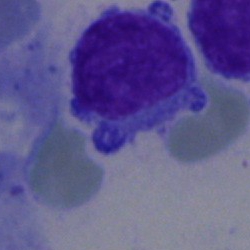{"cell_type": "lymphocyte"}